Bone marrow smear; 250×250 — 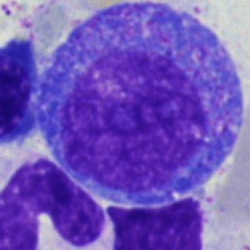Morphology — progranulocyte.